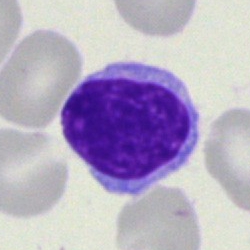
The cell type is lymphocyte.